Bone marrow aspirate smear:
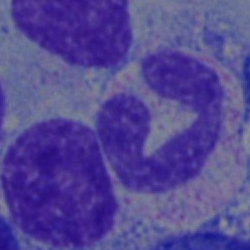 Neutrophil (segmented).